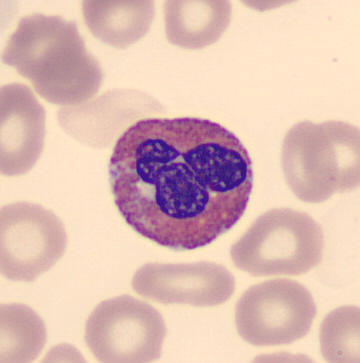Cell type: eosinophil.